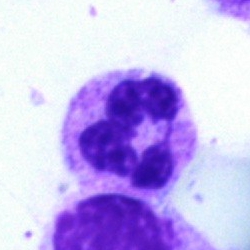

Bone marrow aspirate smear, cell at the center — polymorphonuclear neutrophil.